Peripheral blood film; 100× objective, oil immersion; 400×400 px: 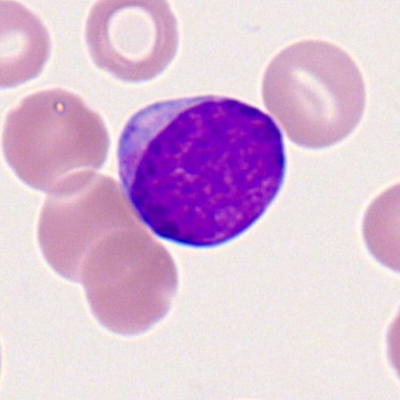 A myeloid blast.